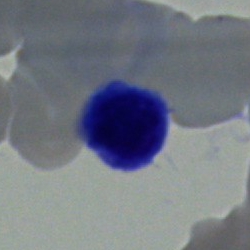
A lymphocyte.